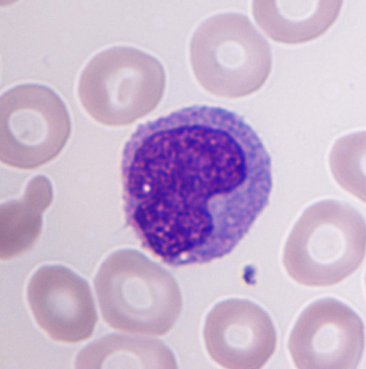
Acquisition: Cropped around one cell. CellaVision DM96. Peripheral blood smear.
The cell shown is a monocyte.